Bone marrow smear
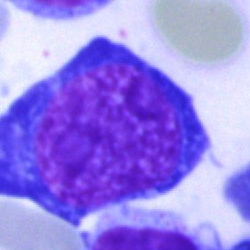

Morphology consistent with a nucleated red blood cell.